Bone marrow aspirate smear; MGG-stained; 250×250 px — 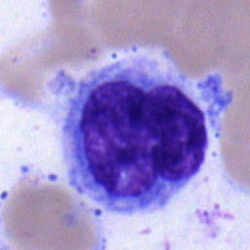 The classification is monocyte.